Bone marrow smear:
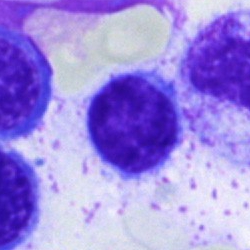Lymphocyte.